Bone marrow smear · MGG-stained: 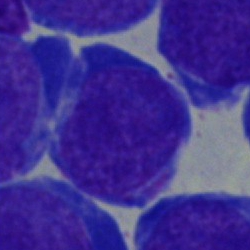 Cell at the center identified as a blast.